Peripheral blood smear
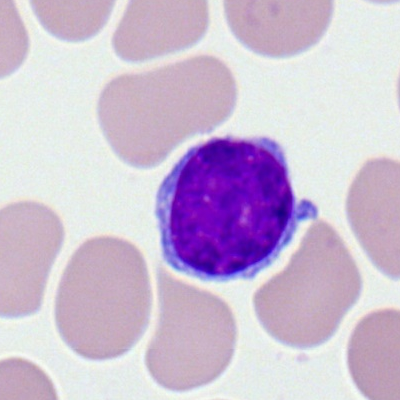

Showing a typical lymphocyte.